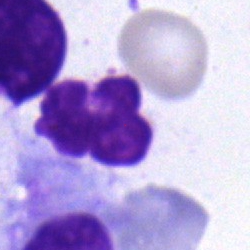
A polymorphonuclear neutrophil on a bone marrow smear.